Bone marrow smear: 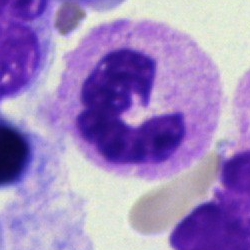

Impression — segmented neutrophil.